Bone marrow aspirate smear · field centered on one cell · MGG-stained.
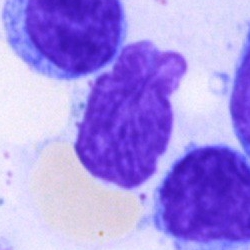

The cell shown is an artifact.